400×400 px; peripheral blood smear — 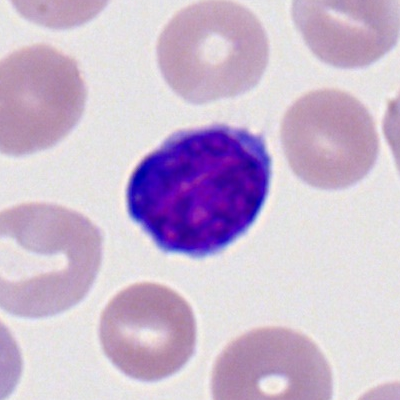

Cell — typical lymphocyte.